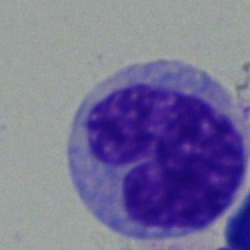
Q: What cell is this?
A: It is a monocyte.